Bone marrow aspirate smear:
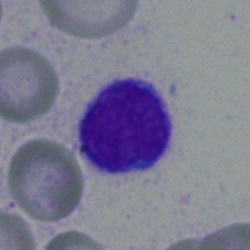
Q: Identify the cell.
A: It is a lymphocyte.